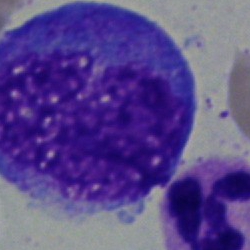
A progranulocyte on a bone marrow smear.